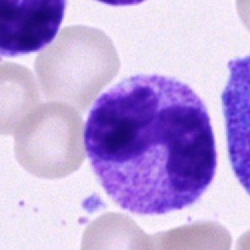

Impression — segmented neutrophil.